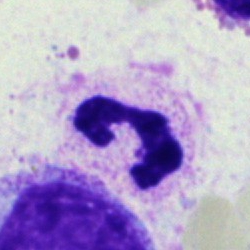
Specimen: bone marrow smear.
Cell type: segmented neutrophil.
Lineage: myeloid.